Bone marrow smear.
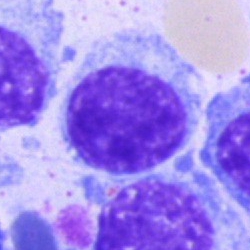 Morphology → lymphocyte.